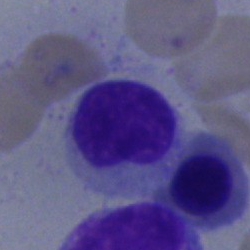A lymphocyte on a bone marrow smear.